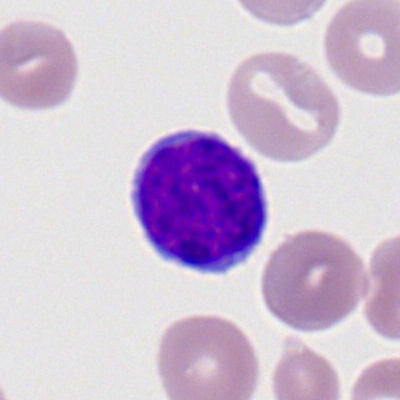

A lymphocyte.